Bone marrow aspirate smear.
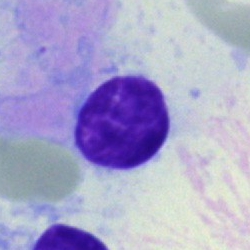

Morphology consistent with a lymphocyte.